Bone marrow smear.
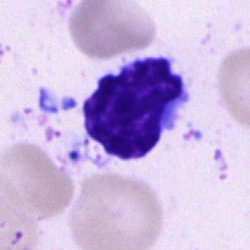

This is a lymphocyte.